250×250 px. Pappenheim-stained. Bone marrow smear:
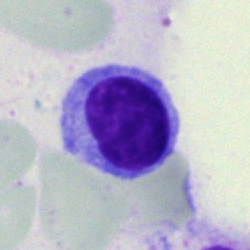
A lymphocyte.